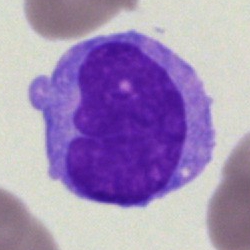 The classification is blast.